Bone marrow smear · 250×250 px
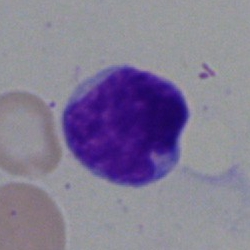

Classification: lymphocyte.